100× oil immersion, 14.14 px/µm. Peripheral blood smear. Single-cell crop: 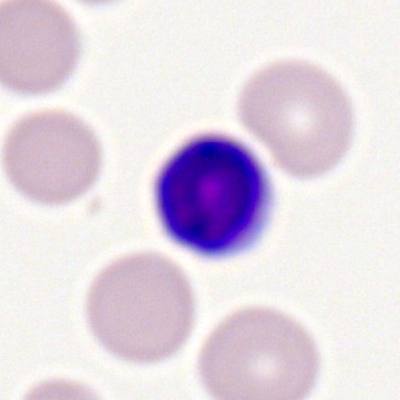

Morphological class — typical lymphocyte.